Bone marrow smear: 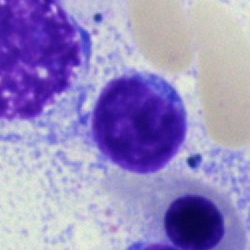The cell shown is a lymphocyte.